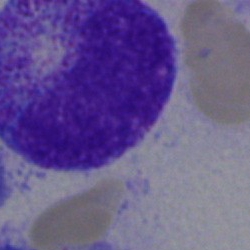
Cell — progranulocyte.